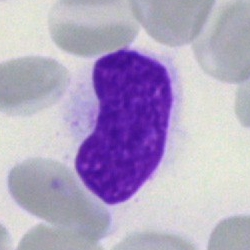An artefact.